Bone marrow aspirate smear; 40× objective, oil immersion: 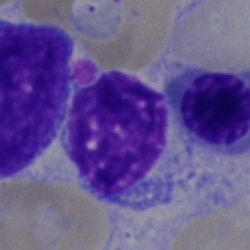Q: Identify the cell.
A: This is a lymphocyte.